Bone marrow aspirate smear: 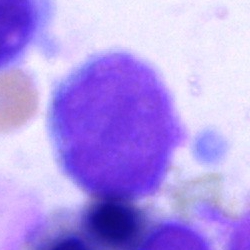
Morphology consistent with an artifact.